Brightfield microscopy, 40× oil immersion · bone marrow smear.
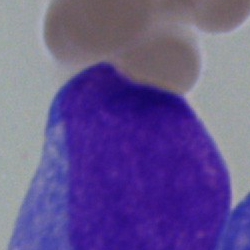Cell type — blast cell.